Pappenheim-stained. Bone marrow aspirate smear:
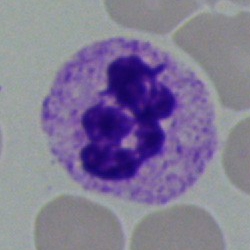

Q: What cell is this?
A: This is a neutrophil (segmented).